Bone marrow smear — 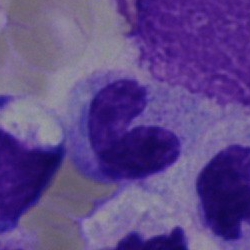 Segmented neutrophil.